Bone marrow smear · 250×250 · cell of interest centered in the field: 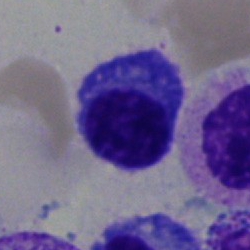
Showing a plasma cell.